Bone marrow aspirate smear: 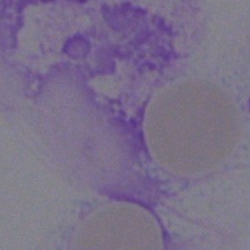 This is an artefact.